250 by 250 pixels; bone marrow aspirate smear — 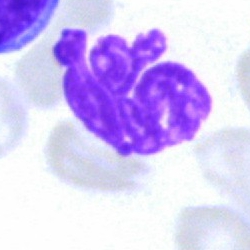Morphology consistent with an artifact.